Bone marrow smear:
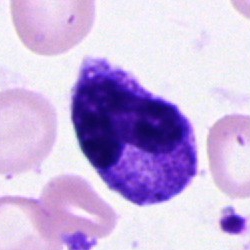
Cell type: band neutrophil.